250 by 250 pixels · single-cell crop · bone marrow smear.
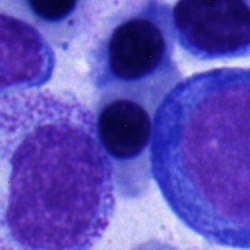

Specimen: bone marrow smear.
Classification: nucleated red cell.
Lineage: erythroid.